Bone marrow aspirate smear:
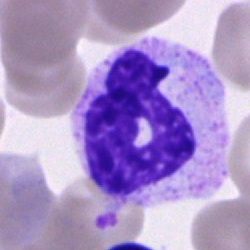 Q: What cell is this?
A: A band-form neutrophil.